Bone marrow smear: 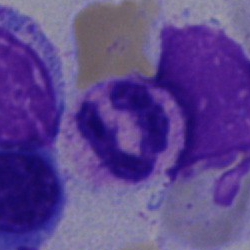
Polymorphonuclear neutrophil.